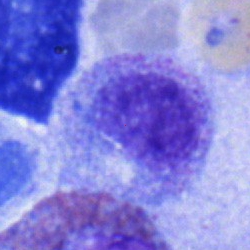Bone marrow smear showing a myelocyte.